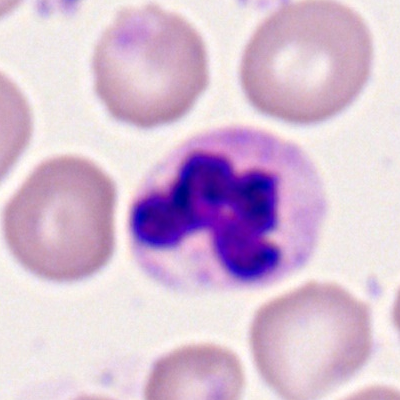
{"cell_type": "neutrophil (segmented)"}